Bone marrow smear. Cropped around one cell — 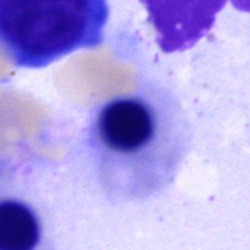Q: Identify the cell.
A: Nucleated red cell.